Peripheral blood smear: 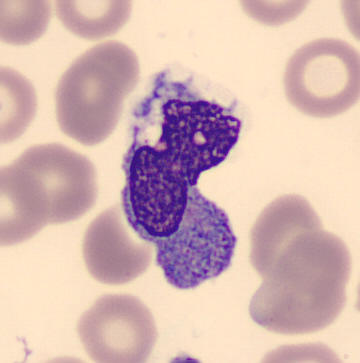

Morphology → monocyte.